Bone marrow smear:
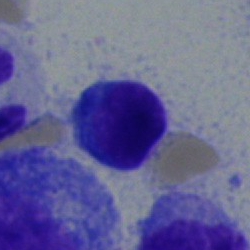 A lymphocyte.